Bone marrow smear · field centered on one cell:
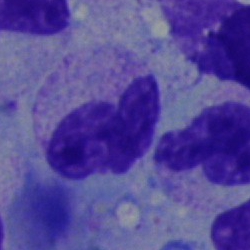 A stab cell.